M8 digital microscope (Precipoint), 100× oil immersion; peripheral blood film — 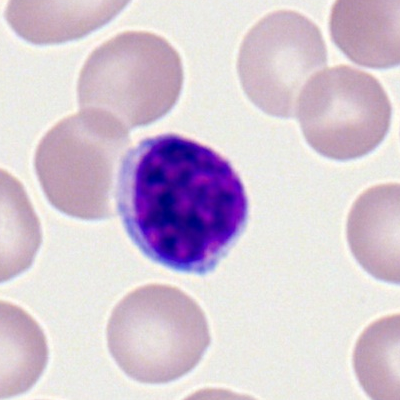Morphological class — lymphocyte.